Bone marrow smear — 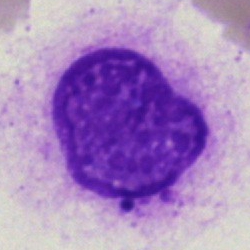 {"cell_type": "artefact"}